May-Grünwald-Giemsa/Pappenheim stain · 250×250 px · bone marrow smear.
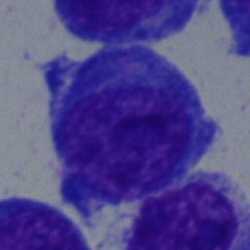 Impression → blast cell.